Bone marrow aspirate smear — 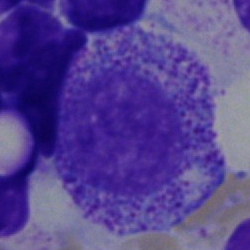 Morphological class — myelocyte.